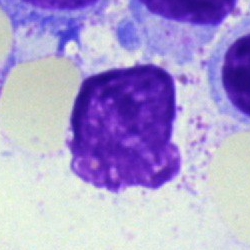Cell at the center identified as an artefact.